MGG-stained. Image size 250×250. Bone marrow aspirate smear:
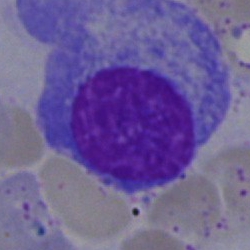

This is a plasmacyte.